May-Grünwald-Giemsa/Pappenheim stain · bone marrow aspirate smear:
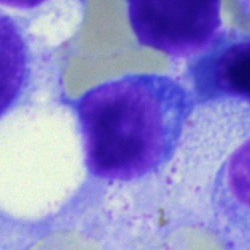

Q: Which cell type is shown here?
A: A lymphocyte.